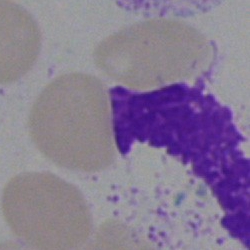 The cell shown is an artefact.